Bone marrow aspirate smear. Pappenheim-stained: 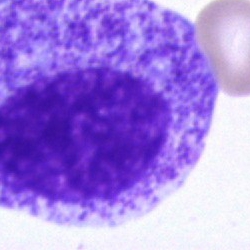 Q: What is shown here?
A: A promyelocyte.